Bone marrow aspirate smear:
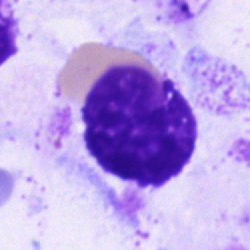Morphology consistent with an artifact.